Field centered on one cell. 250×250. Bone marrow smear:
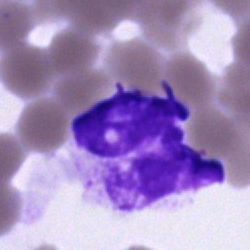Q: What is shown here?
A: It is an artefact.